Cropped around one cell · bone marrow aspirate smear — 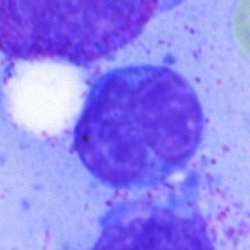 Showing a lymphocyte.